Image size 250×250. Bone marrow smear: 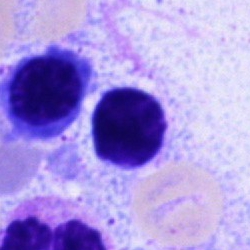Q: What cell is this?
A: It is a lymphocyte.